Bone marrow aspirate smear — 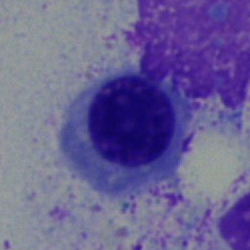Morphological class — nucleated red blood cell.